Field centered on one cell. Bone marrow smear — 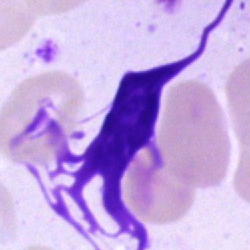Impression → artefact.